Bone marrow smear. MGG-stained. 250 by 250 pixels.
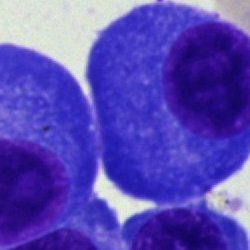

Specimen: bone marrow aspirate smear.
Cell: plasma cell.